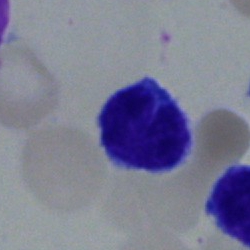

Impression — lymphocyte.